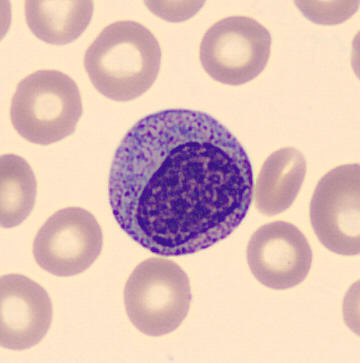

This is a myelocyte.